Bone marrow smear:
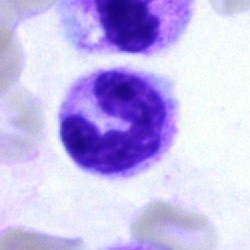

Classification = segmented neutrophil.